Peripheral blood smear.
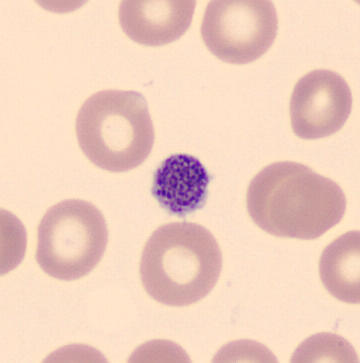

Q: What is shown here?
A: It is a platelet (thrombocyte).